Bone marrow aspirate smear; cropped around one cell:
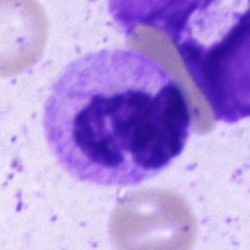

Impression → segmented neutrophil.